Bone marrow smear.
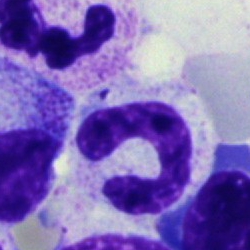Showing a band neutrophil.